Image size 250×250. Bone marrow smear.
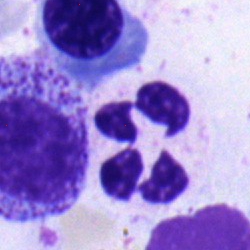
Impression — neutrophil (segmented).